Peripheral blood film; 400×400 px.
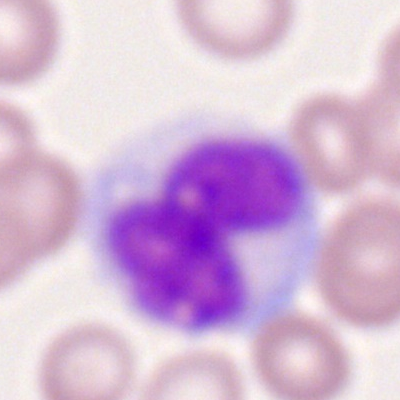

A monocyte.